Peripheral blood smear.
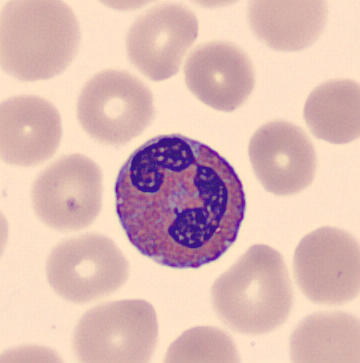

Cell type — eosinophil.